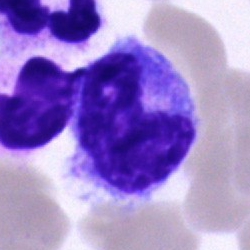 Morphology consistent with a monocyte.